Bone marrow smear: 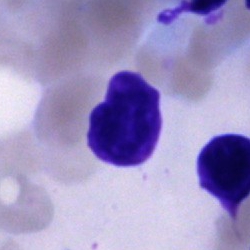
{"cell_type": "artifact"}